Bone marrow smear: 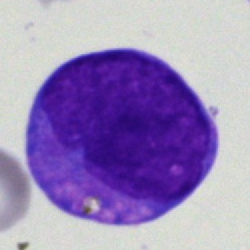Morphology consistent with a blast.